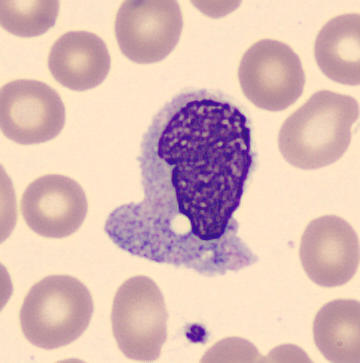
Q: What is the morphological classification of this cell?
A: A monocyte. CellaVision DM96. Peripheral blood smear. MGG stain.